Bone marrow smear — 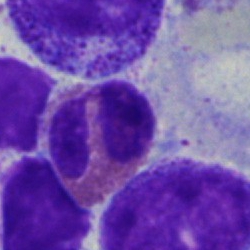
Specimen: bone marrow smear.
Morphological class: eosinophil.